Bone marrow aspirate smear
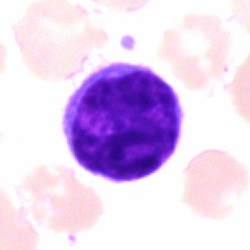 Impression → lymphocyte.